Brightfield microscopy, 40× oil immersion; MGG-stained; bone marrow smear.
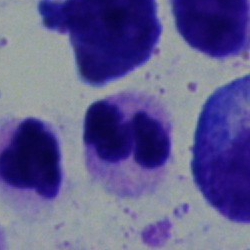Showing a segmented neutrophil.